Bone marrow smear · 250×250: 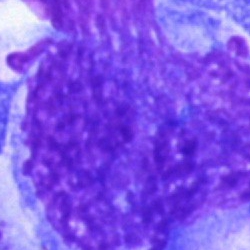 An artefact.